Bone marrow aspirate smear; image size 250×250:
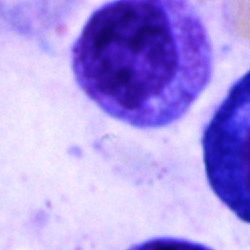

Promyelocyte.